Bone marrow smear.
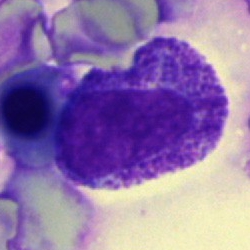
Showing a progranulocyte.